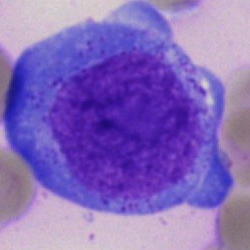Q: What is shown here?
A: This is a blast.